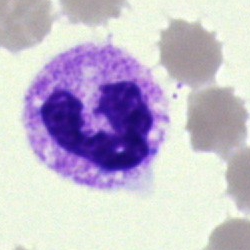 Showing a segmented neutrophil.